Bone marrow aspirate smear; 250×250 px: 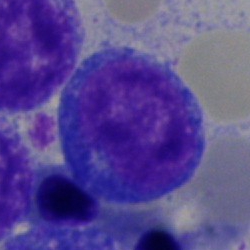
Impression → erythroblast.